100× oil immersion, 14.14 px/µm. Image size 400×400. Peripheral blood film
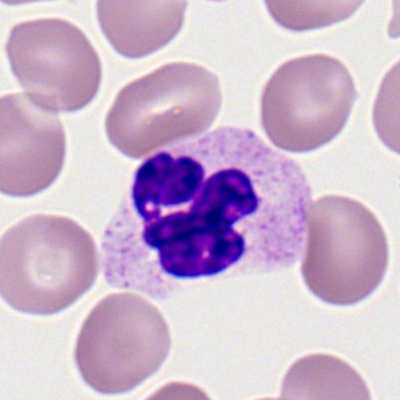
This is a neutrophil (segmented).